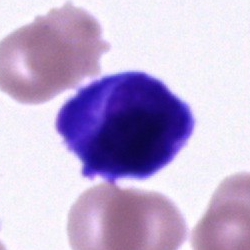
Specimen: bone marrow smear.
Cell: unidentifiable cell.